Bone marrow smear:
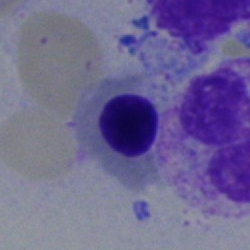

Morphology consistent with a normoblast.